Bone marrow smear. Single-cell crop.
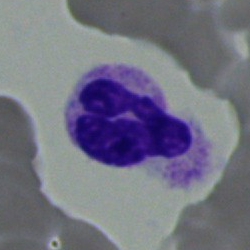 Q: Identify the cell.
A: This is a neutrophil (segmented).